Field centered on one cell; bone marrow aspirate smear; brightfield microscopy, 40× oil immersion: 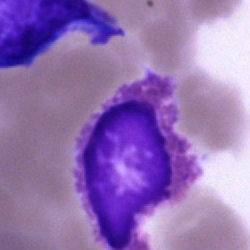
Specimen: bone marrow smear.
Morphological class: eosinophilic granulocyte.
Lineage: myeloid.